Bone marrow smear; May-Grünwald-Giemsa/Pappenheim stain; 250×250 px.
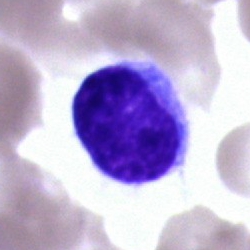 {"cell_type": "lymphocyte"}